Cropped around one cell. Bone marrow smear — 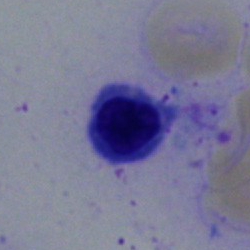

Specimen: bone marrow aspirate smear.
Morphological class: erythroblast.
Lineage: erythroid.